Bone marrow smear; 40× oil immersion — 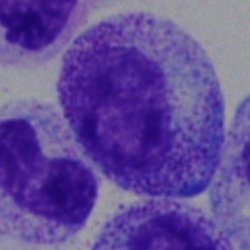
Classification = myelocyte.